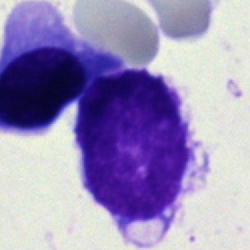Q: What is shown here?
A: This is an artefact.